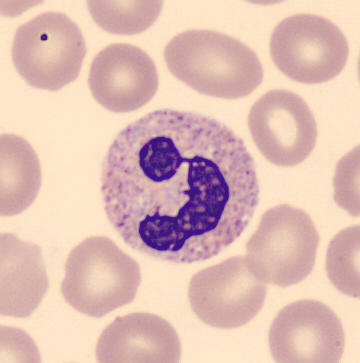

CellaVision DM96 digital cell image · peripheral blood film. Morphology → polymorphonuclear neutrophil.